Pappenheim-stained; bone marrow aspirate smear
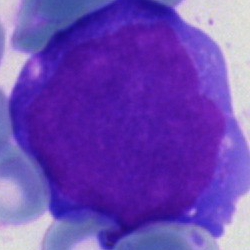Morphological class = blast.